250 by 250 pixels; bone marrow smear:
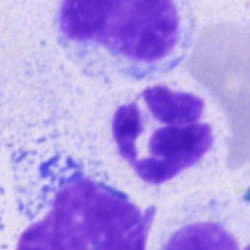 Cell type: neutrophil (segmented).